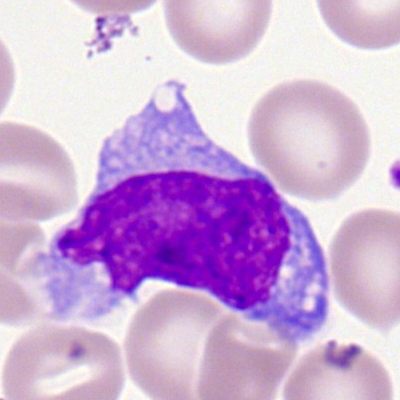
Showing a monocyte.